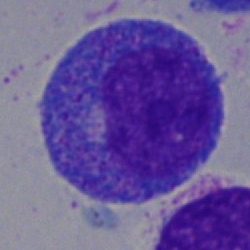Morphological class — promyelocyte.